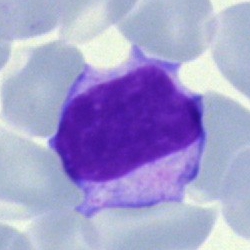 {"cell_type": "lymphocyte", "lineage": "lymphoid"}